Bone marrow smear · brightfield microscopy, 40× oil immersion · May-Grünwald-Giemsa stain:
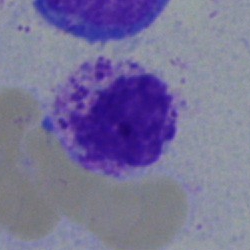 Morphology → basophil.